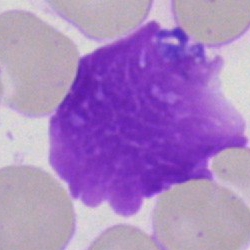Cell type — artifact.